Bone marrow aspirate smear; 40× objective, oil immersion — 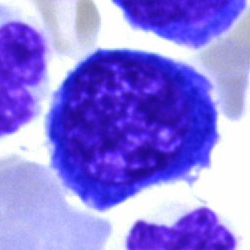
Specimen: bone marrow aspirate smear.
Cell: nucleated red cell.